Bone marrow smear; cell of interest centered in the field; 250 by 250 pixels
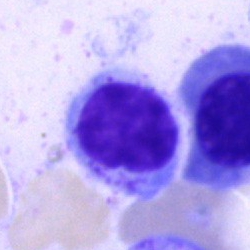 Showing a lymphocyte.